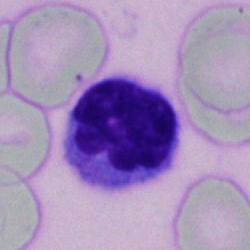 Specimen: bone marrow smear.
Cell type: monocyte.